Bone marrow aspirate smear: 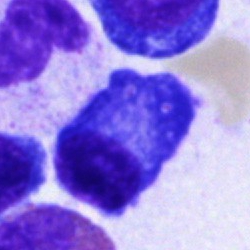

Plasmacyte.